Peripheral blood smear:
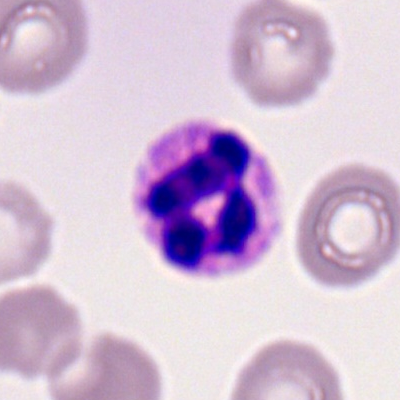
Specimen: peripheral blood smear.
Cell type: segmented neutrophil.
Lineage: myeloid.